Bone marrow aspirate smear.
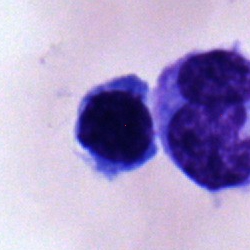This is a nucleated red blood cell.